40× oil immersion · bone marrow aspirate smear:
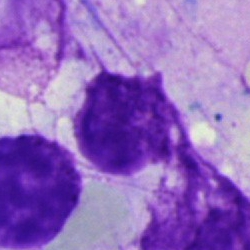 Morphology consistent with an artefact.